Peripheral blood smear. Field centered on one cell — 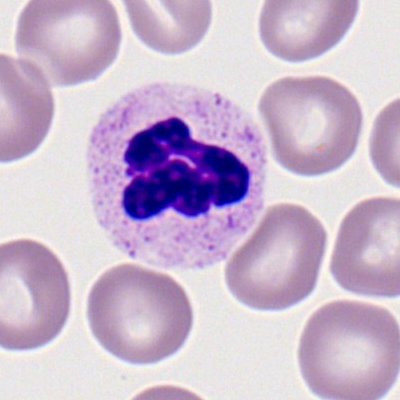
{"cell_type": "polymorphonuclear neutrophil"}